Bone marrow aspirate smear · single-cell crop
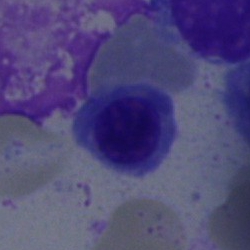 Classification: nucleated red cell.